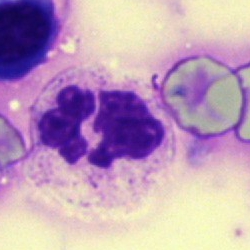
Q: What cell is this?
A: This is a segmented neutrophil.